Bone marrow aspirate smear.
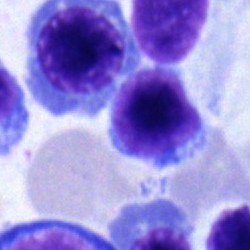Cell type = lymphocyte.